250×250 px. Bone marrow aspirate smear:
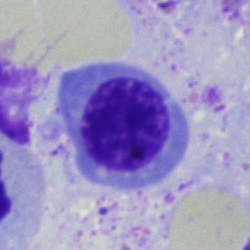
Cell = normoblast.